Bone marrow smear:
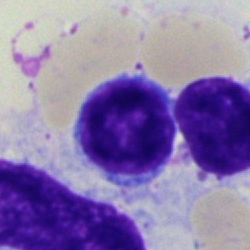
Q: What cell is this?
A: A lymphocyte.